40× oil immersion; bone marrow smear; Pappenheim-stained: 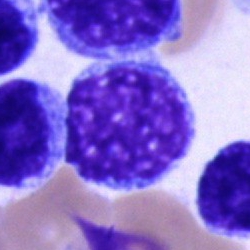

Specimen: bone marrow aspirate smear.
Cell type: promyelocyte.